Bone marrow smear
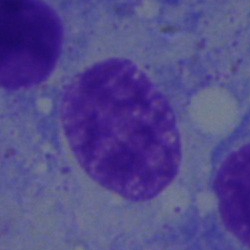
Q: Identify the cell.
A: A myelocyte.